Bone marrow smear: 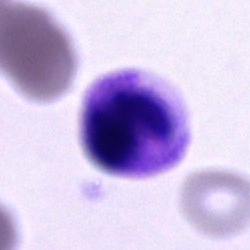Cell = neutrophil (segmented).